Bone marrow smear.
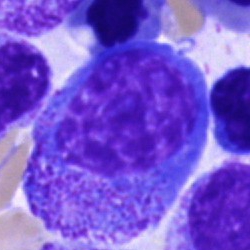Morphology — progranulocyte.